Bone marrow aspirate smear; 250×250 — 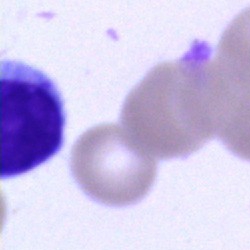

This is a lymphocyte.